Bone marrow smear · Pappenheim-stained
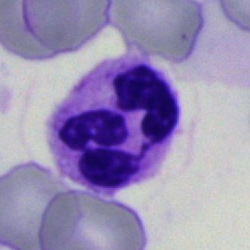 Q: Identify the cell.
A: This is a neutrophil (segmented).